Field centered on one cell. Bone marrow smear. Image size 250×250:
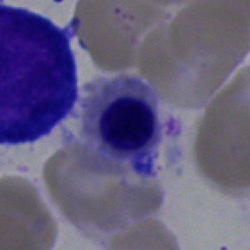Showing a nucleated red cell.